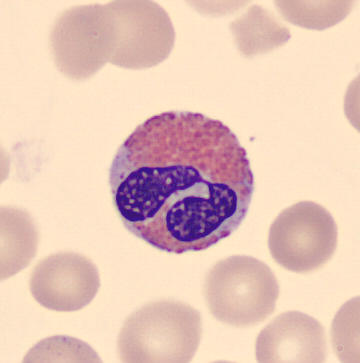 Preparation: Cropped around one cell. Image size 360×363. Peripheral blood film. An eosinophil.